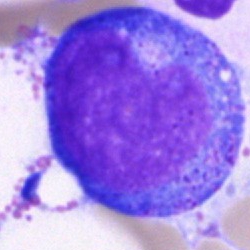 A promyelocyte on a bone marrow smear.